Bone marrow aspirate smear — 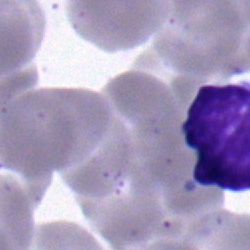Cell at the center identified as a lymphocyte.